Bone marrow aspirate smear.
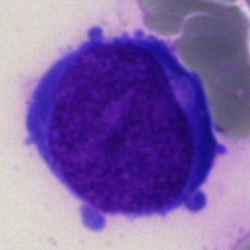 Impression — blast.